Bone marrow aspirate smear
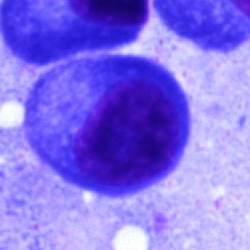

Specimen: bone marrow smear.
Classification: plasmacyte.
Lineage: lymphoid.